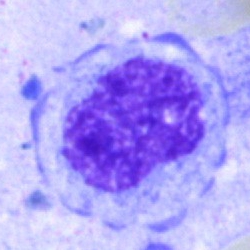 Q: What is shown here?
A: Artefact.